Peripheral blood smear
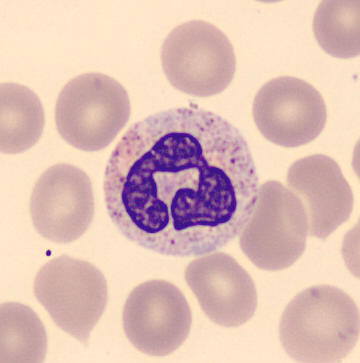Cell type: segmented neutrophil.